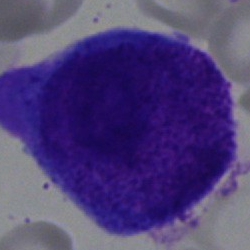
Q: What is the morphological classification of this cell?
A: It is a blast.